Bone marrow aspirate smear · brightfield, 40× oil-immersion objective.
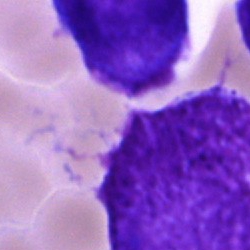
This is an unidentifiable cell.